Romanowsky-type stain. Peripheral blood film
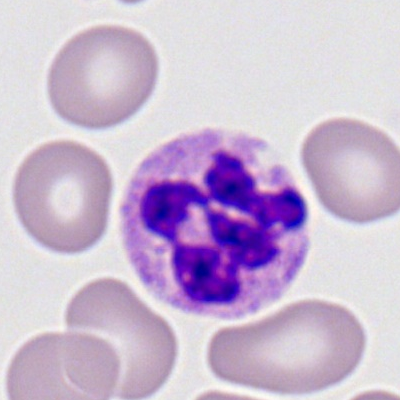

The cell shown is a neutrophil (segmented).